Bone marrow smear: 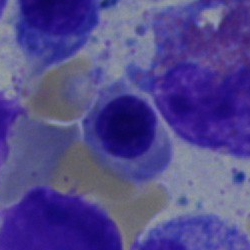

Classification — nucleated red cell.